Bone marrow aspirate smear · field centered on one cell · Pappenheim-stained:
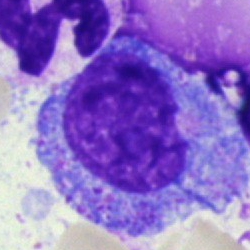 Showing a progranulocyte.